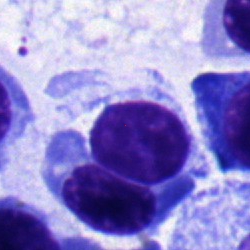
Cell type: lymphocyte.